Bone marrow smear; Pappenheim-stained; cropped around one cell.
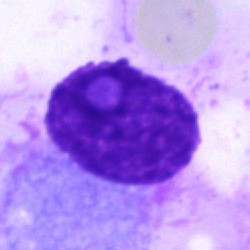 Morphology consistent with a plasma cell.